Bone marrow aspirate smear:
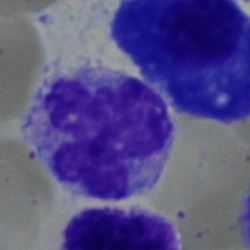

Classification — monocyte.